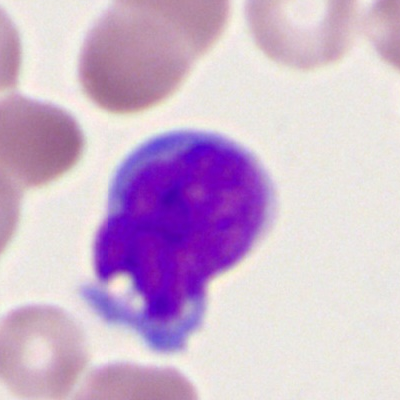Impression — myeloid blast.